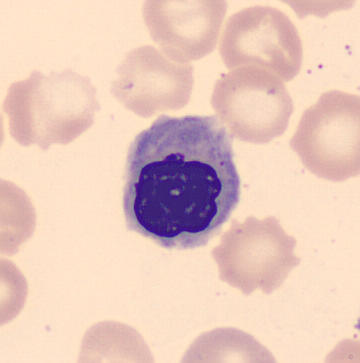
Preparation: Automated cell imaging (CellaVision DM96). Peripheral blood smear. Cell type: erythroblast.